Peripheral blood smear. Brightfield, 100× oil-immersion objective:
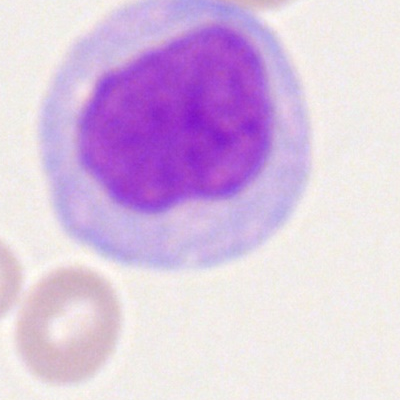

Cell at the center identified as a monocyte.